Bone marrow aspirate smear.
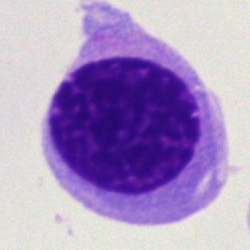

The cell shown is an erythroblast.